250×250 px; bone marrow smear
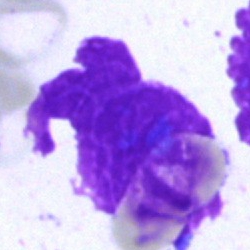Morphology consistent with an artifact.